Bone marrow smear: 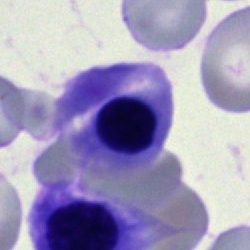 Q: What is shown here?
A: A normoblast.